Peripheral blood smear · Romanowsky-stained
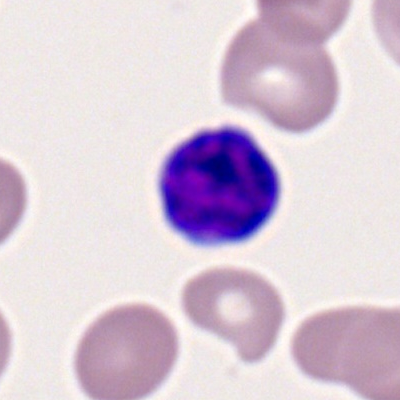
Showing a lymphocyte.